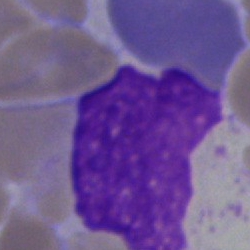An artifact.